Peripheral blood film:
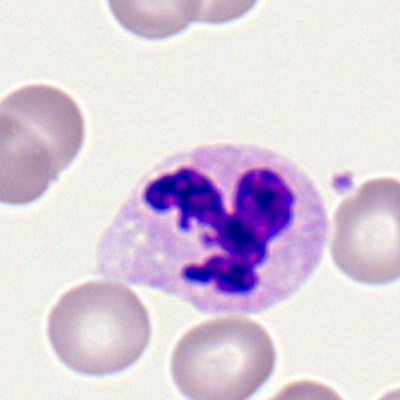 Specimen: peripheral blood film.
Cell type: polymorphonuclear neutrophil.